40× oil immersion; bone marrow aspirate smear; May-Grünwald-Giemsa stain.
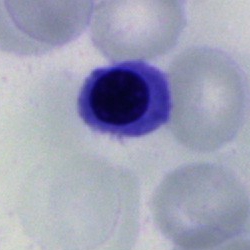 Showing a nucleated red blood cell.